Bone marrow aspirate smear; May-Grünwald-Giemsa stain
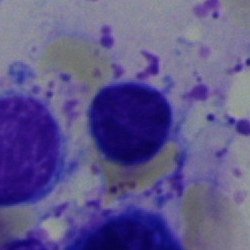

Specimen: bone marrow smear.
Cell type: lymphocyte.
Lineage: lymphoid.